Bone marrow smear:
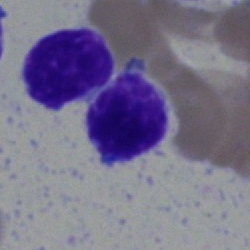
The cell type is lymphocyte.